40× objective, oil immersion; bone marrow smear; cell of interest centered in the field — 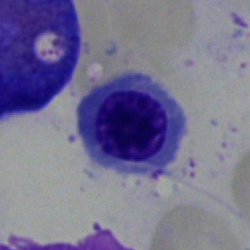
Morphology consistent with a nucleated red cell.